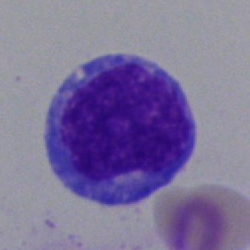

The cell shown is a blast.